Peripheral blood film — 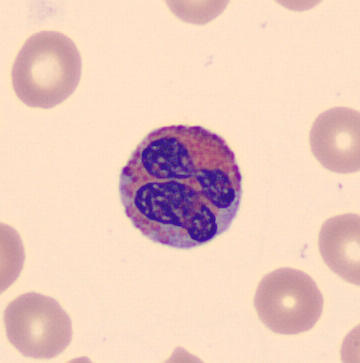 Specimen: peripheral blood smear.
Cell: eosinophilic granulocyte.
Lineage: myeloid.